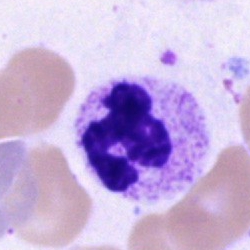Neutrophil (segmented).